Cropped around one cell; bone marrow smear: 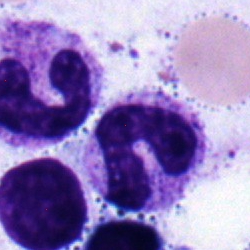 Morphology consistent with a band-form neutrophil.